Single-cell crop · bone marrow aspirate smear: 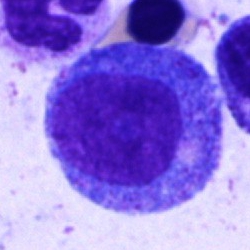 The cell is progranulocyte.